Peripheral blood film:
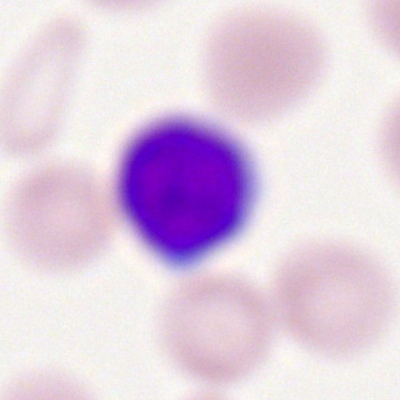Specimen: peripheral blood smear.
Classification: lymphocyte.